250×250 · 40× objective, oil immersion · bone marrow smear — 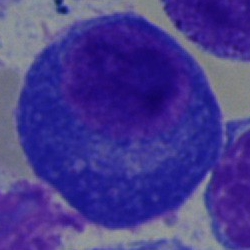Q: Identify the cell.
A: A plasmacyte.